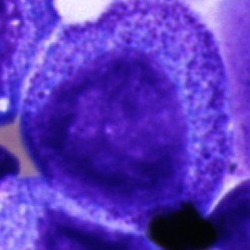

Impression → promyelocyte.